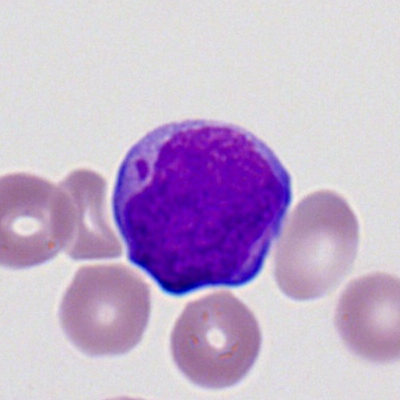
Morphology consistent with a myeloblast.